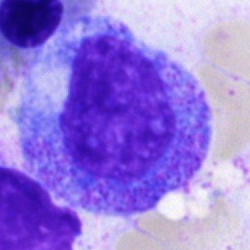
Cell type: progranulocyte.